Bone marrow smear.
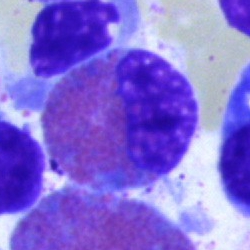
Showing an eosinophilic granulocyte.